Pappenheim-stained; bone marrow aspirate smear: 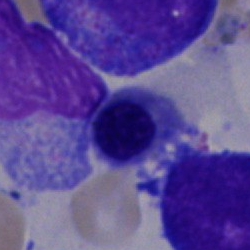{"cell_type": "nucleated red cell"}